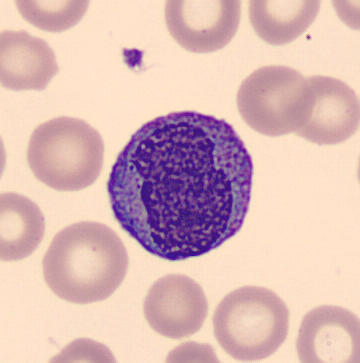 Preparation: Field centered on one cell. Peripheral blood film. 360×363.
The cell shown is a monocyte.